Peripheral blood film — 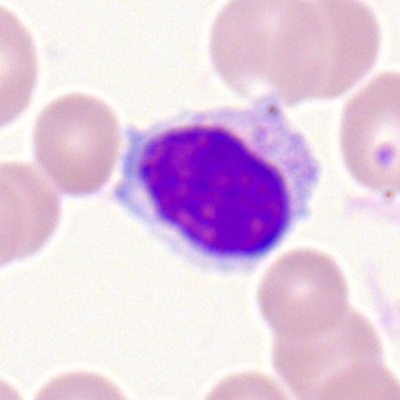 Cell type — lymphocyte.